Brightfield, 40× oil-immersion objective. 250×250 px. Bone marrow aspirate smear: 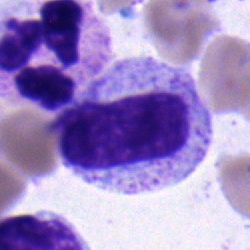The cell shown is a metamyelocyte.